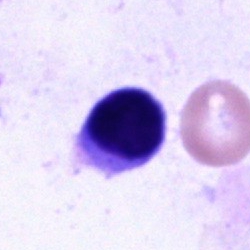 This is a lymphocyte.